400 by 400 pixels · peripheral blood smear: 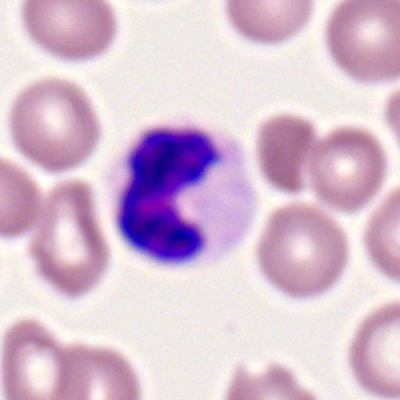 Morphology consistent with a segmented neutrophil.